250×250 px. Bone marrow aspirate smear:
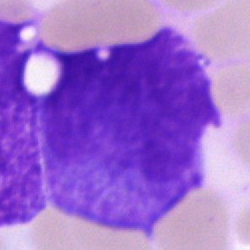

An artefact.